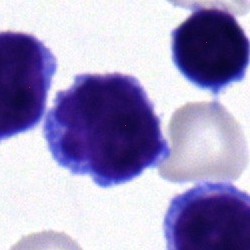 Morphology — lymphocyte.